Peripheral blood film. 100× oil immersion — 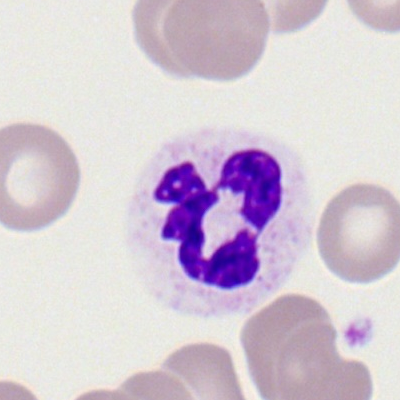 Showing a segmented neutrophil.